Peripheral blood smear · 100× oil immersion, 14.14 px/µm:
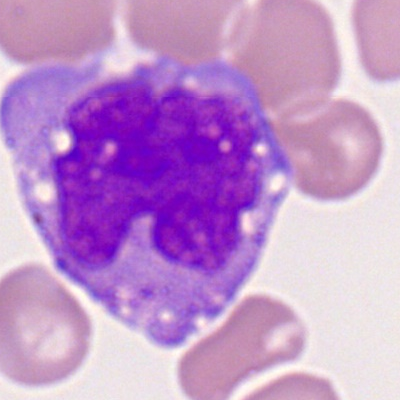
Specimen: peripheral blood smear.
Morphological class: monocyte.